Bone marrow aspirate smear: 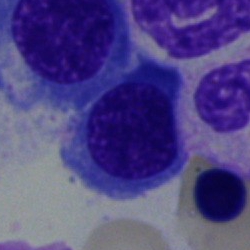 The cell shown is a normoblast.